Bone marrow aspirate smear: 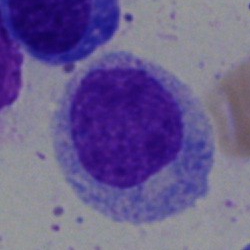Morphological class: myelocyte.